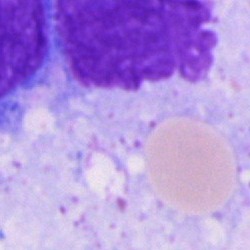Classification — artifact.